Bone marrow aspirate smear · MGG-stained: 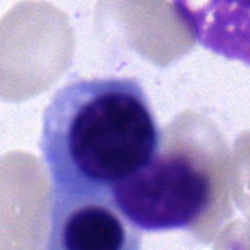

Normoblast.